Bone marrow smear; 40× objective, oil immersion
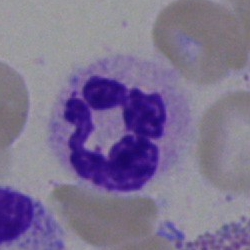
The morphological class is neutrophil (segmented).